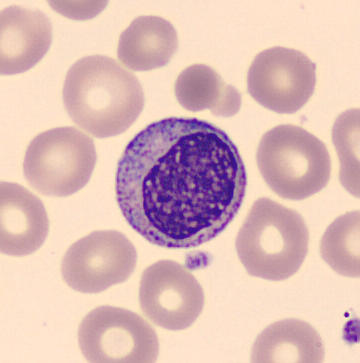
This is a myelocyte. Preparation: Peripheral blood smear.